Bone marrow aspirate smear — 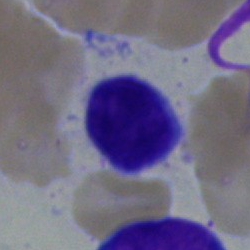

The cell shown is a lymphocyte.